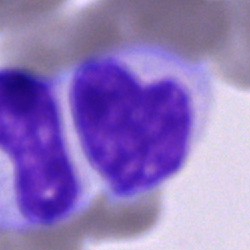Showing an unidentifiable cell.